Peripheral blood film · Romanowsky stain — 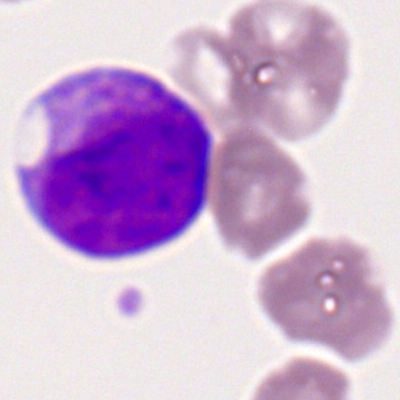 This is a myeloid blast.